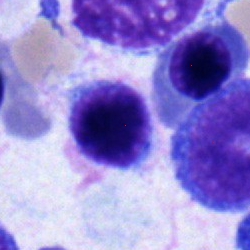

Q: What is the morphological classification of this cell?
A: A lymphocyte.